Image size 360×363 · peripheral blood smear: 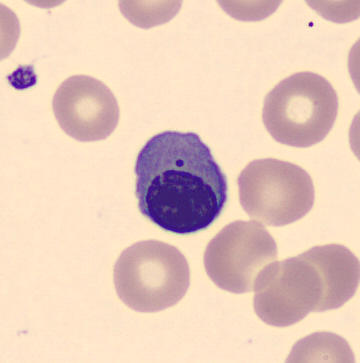 Morphology → normoblast.